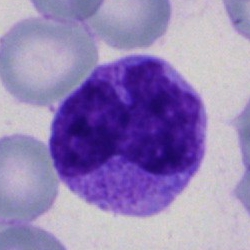
This is a monocyte.